Peripheral blood film — 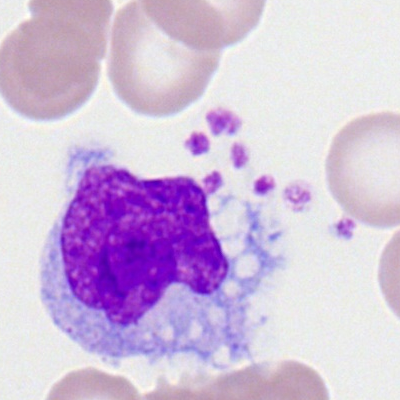
Impression — monocyte.